Field centered on one cell. Peripheral blood film: 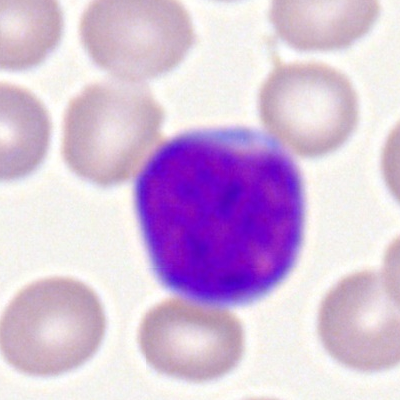

Specimen: peripheral blood film.
Cell: myeloblast.
Lineage: myeloid.